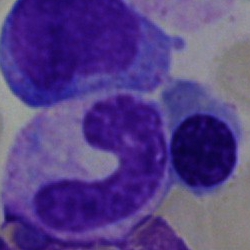

Single-cell crop from a bone marrow smear: band-form neutrophil.